400×400 px · peripheral blood smear.
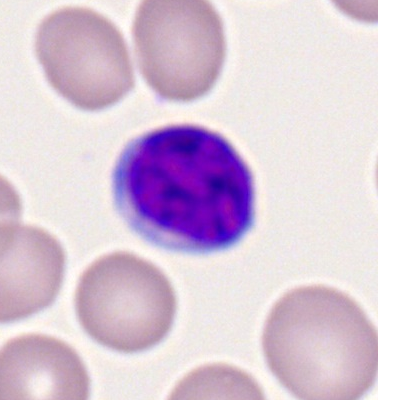 Cell — lymphocyte.